Bone marrow aspirate smear:
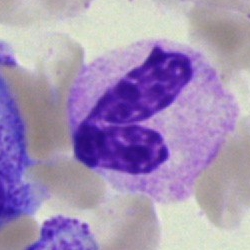 Specimen: bone marrow aspirate smear.
Cell type: polymorphonuclear neutrophil.
Lineage: myeloid.